Peripheral blood smear — 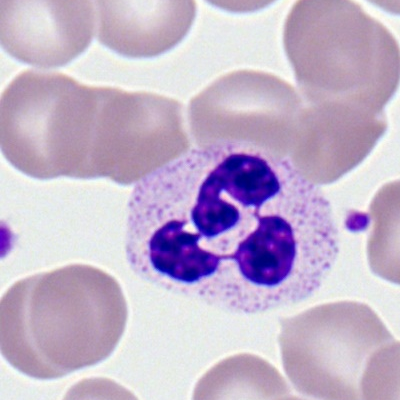 Showing a polymorphonuclear neutrophil.